Bone marrow smear: 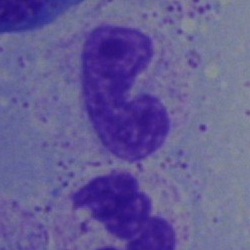 Morphology consistent with a neutrophil (band).